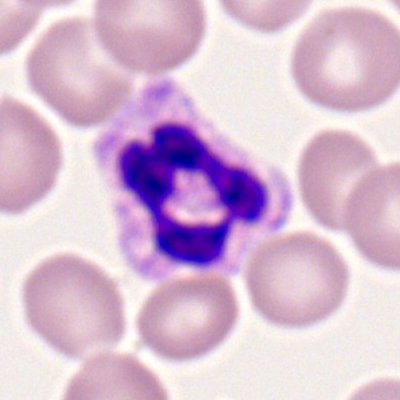

Specimen: peripheral blood film.
Classification: polymorphonuclear neutrophil.
Lineage: myeloid.